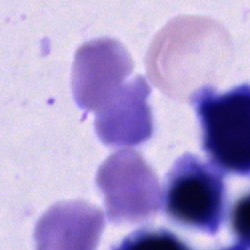

Specimen: bone marrow smear.
Cell: unidentifiable cell.